Bone marrow aspirate smear.
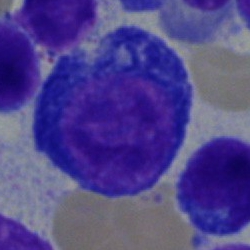 Specimen: bone marrow smear.
Classification: pronormoblast.
Lineage: erythroid.